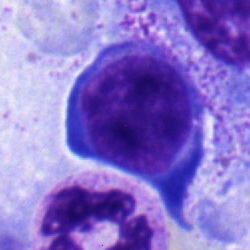

Q: What is shown here?
A: This is a pronormoblast.